Bone marrow smear:
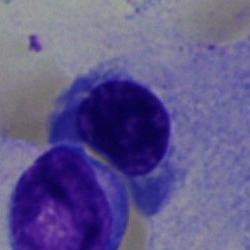Specimen: bone marrow smear.
Morphological class: normoblast.